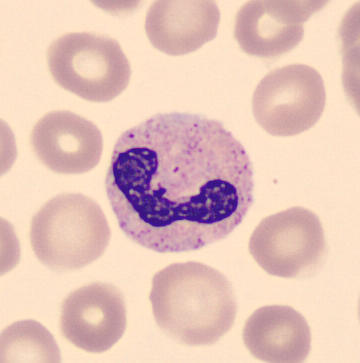

Image: MGG-stained · peripheral blood smear.

Morphology consistent with a band-form neutrophil.